Bone marrow aspirate smear: 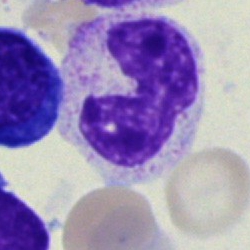
Morphology — band-form neutrophil.